Bone marrow aspirate smear; 250 by 250 pixels
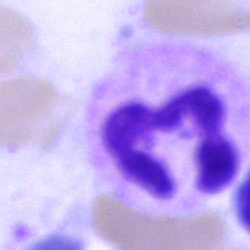 Specimen: bone marrow aspirate smear.
Cell: segmented neutrophil.